Cell of interest centered in the field; bone marrow aspirate smear.
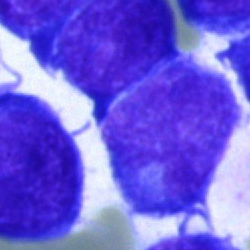A blast cell.